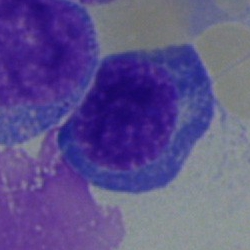 Morphology consistent with an erythroblast.